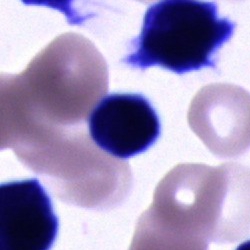
Morphological class = unidentifiable cell.